40× objective, oil immersion. Bone marrow smear. 250×250 px.
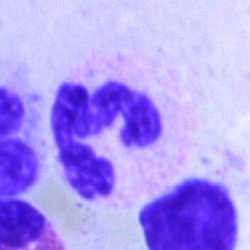
Specimen: bone marrow smear.
Cell: neutrophil (segmented).
Lineage: myeloid.